Bone marrow smear · brightfield, 40× oil-immersion objective: 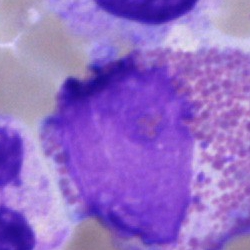 The morphological class is eosinophilic granulocyte.